Brightfield microscopy, 40× oil immersion · bone marrow smear: 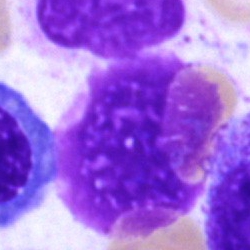 Showing an artefact.